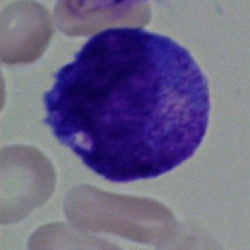

Morphology — progranulocyte.